Bone marrow smear; field centered on one cell; 40× objective, oil immersion: 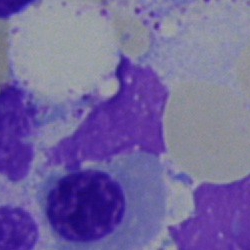

This is an artefact.